Bone marrow aspirate smear; cell of interest centered in the field; 40× objective, oil immersion
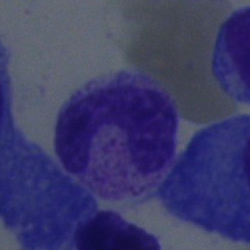
Q: What type of cell is this?
A: This is a metamyelocyte.